Bone marrow smear; field centered on one cell; 250 by 250 pixels — 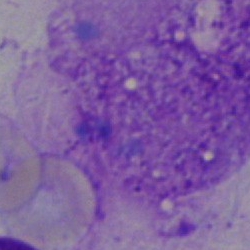
Q: What is shown here?
A: Artefact.